Image size 250×250. Bone marrow aspirate smear.
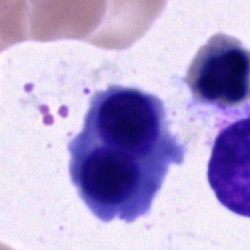Q: What type of cell is this?
A: A normoblast.